Pappenheim-stained. Bone marrow smear:
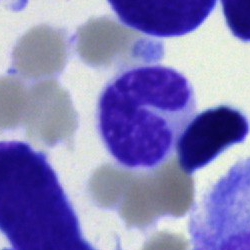
Q: What type of cell is this?
A: A band-form neutrophil.